Bone marrow smear
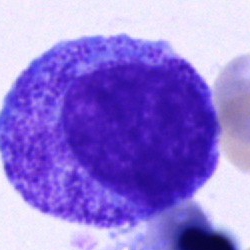
Morphology — promyelocyte.